Bone marrow smear
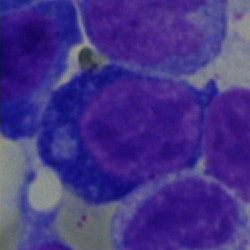Cell type: pronormoblast.